Bone marrow aspirate smear; Pappenheim-stained: 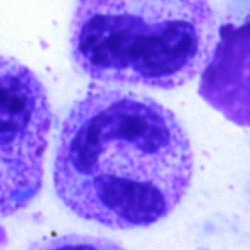

The cell type is polymorphonuclear neutrophil.